Bone marrow aspirate smear — 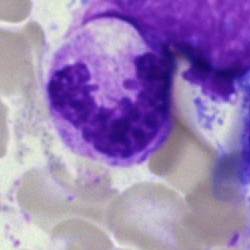
Specimen: bone marrow smear.
Classification: neutrophil (segmented).